40× oil immersion. Bone marrow aspirate smear. May-Grünwald-Giemsa stain — 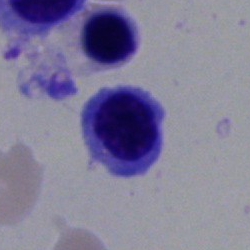
Specimen: bone marrow aspirate smear.
Cell type: erythroblast.